Bone marrow aspirate smear
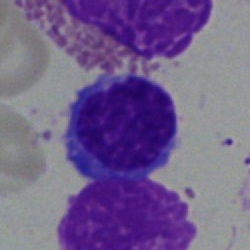 Impression — lymphocyte.